Bone marrow smear.
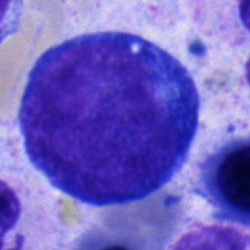

Q: What is the morphological classification of this cell?
A: Blast.